Bone marrow smear · May-Grünwald-Giemsa/Pappenheim stain — 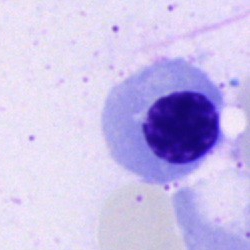
The cell type is erythroblast.